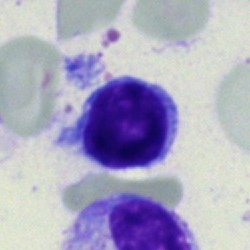 Lymphocyte.